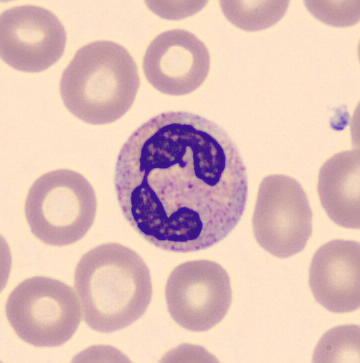
Image: Peripheral blood smear · 360×363. Showing a neutrophil (segmented).